Bone marrow aspirate smear: 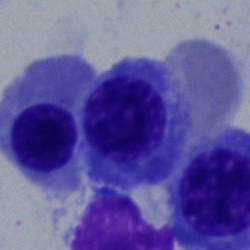{"cell_type": "nucleated red cell", "lineage": "erythroid"}